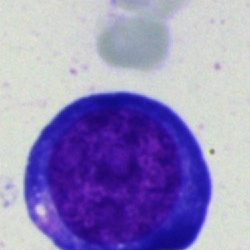Morphology — pronormoblast.